Bone marrow aspirate smear
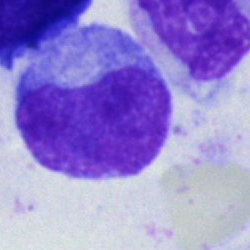 Q: What type of cell is this?
A: A band-form neutrophil.